Bone marrow smear; cropped around one cell
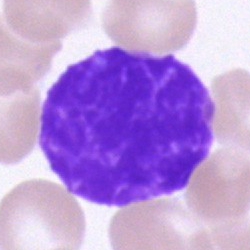Cell type — unidentifiable cell.